Bone marrow aspirate smear:
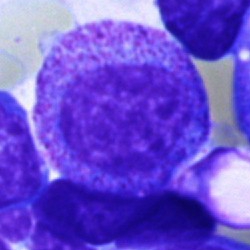

Specimen: bone marrow aspirate smear.
Morphological class: myelocyte.
Lineage: myeloid.